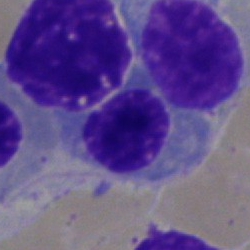

Bone marrow aspirate smear, cell at the center — nucleated red blood cell.